May-Grünwald-Giemsa stain; brightfield microscopy, 40× oil immersion; bone marrow smear:
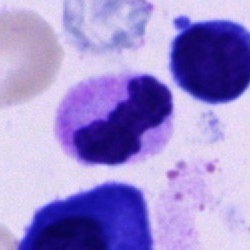 Cell at the center identified as a polymorphonuclear neutrophil.